Bone marrow smear.
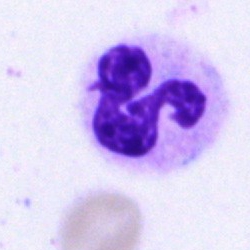

Classification — polymorphonuclear neutrophil.